Bone marrow smear
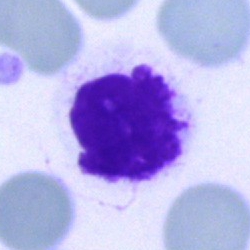Morphology consistent with an artefact.